Bone marrow smear.
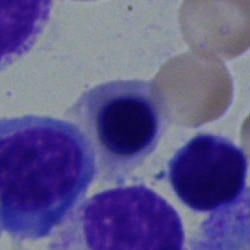 Q: What is the morphological classification of this cell?
A: This is a nucleated red cell.